40× objective, oil immersion. Bone marrow aspirate smear
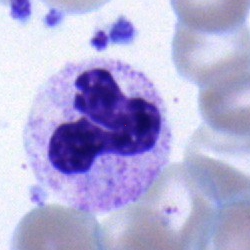
Specimen: bone marrow aspirate smear.
Classification: neutrophil (segmented).
Lineage: myeloid.